Bone marrow aspirate smear:
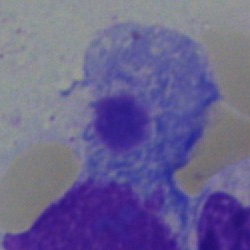

This is an artifact.